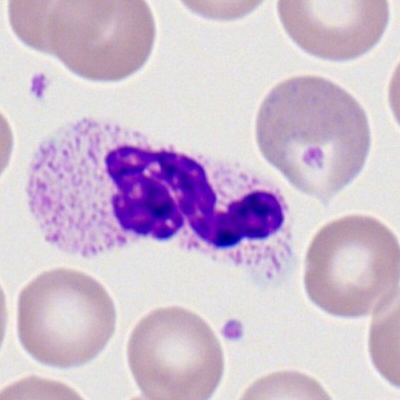

Showing a neutrophil (segmented).